Bone marrow aspirate smear: 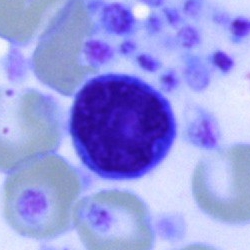 Cell type — lymphocyte.